Bone marrow smear
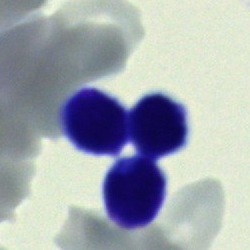
Morphological class: lymphocyte.